Cell of interest centered in the field; bone marrow smear:
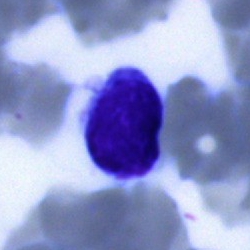
Cell at the center identified as a lymphocyte.